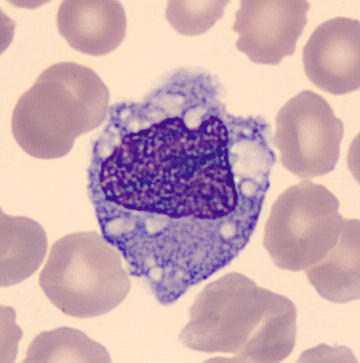 Identified as a monocyte. Acquisition: Peripheral blood film.